Bone marrow aspirate smear. Cropped around one cell — 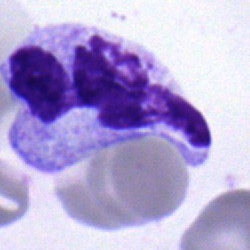Morphology consistent with a segmented neutrophil.